Bone marrow aspirate smear.
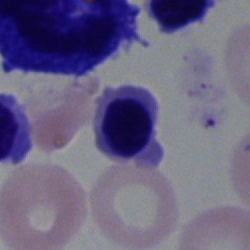 Showing a normoblast.